Bone marrow aspirate smear — 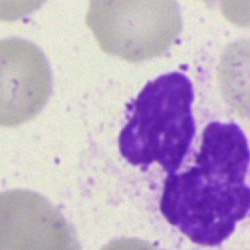 {"cell_type": "artefact"}